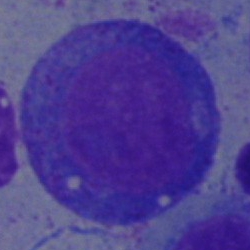Cell — progranulocyte.